Bone marrow aspirate smear — 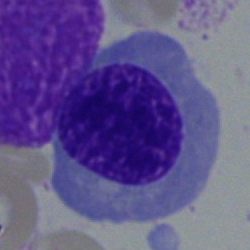The cell type is erythroblast.